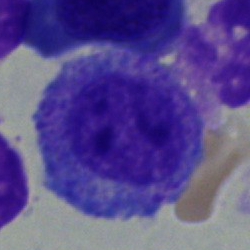
Cell = myelocyte.